Bone marrow smear.
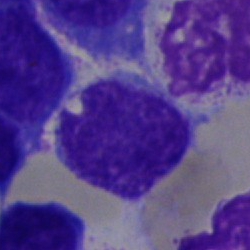 Q: What cell is this?
A: This is a blast cell.